Bone marrow smear; field centered on one cell
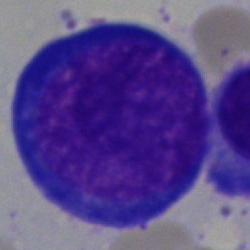

The cell is pronormoblast.